Bone marrow smear
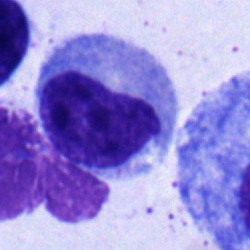Q: What cell is this?
A: Myelocyte.